Bone marrow aspirate smear:
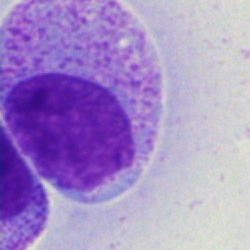

Morphological class: myelocyte.